Bone marrow aspirate smear; cropped around one cell; MGG-stained
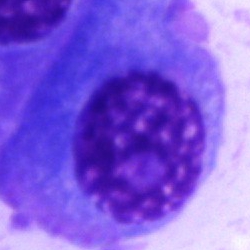

Morphological class = plasma cell.